250 by 250 pixels · brightfield, 40× oil-immersion objective · bone marrow aspirate smear: 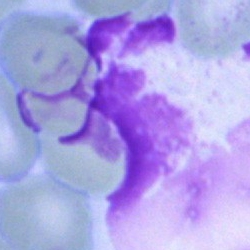 Specimen: bone marrow smear.
Cell: artifact.